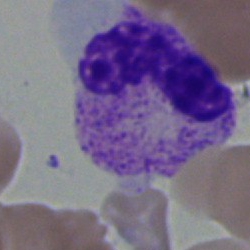

Specimen: bone marrow aspirate smear.
Cell type: neutrophil (band).